Bone marrow smear.
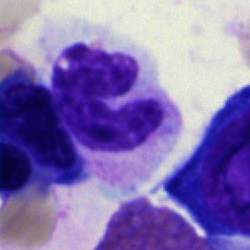

Q: What is the morphological classification of this cell?
A: A band neutrophil.